400 by 400 pixels; Romanowsky stain; peripheral blood film.
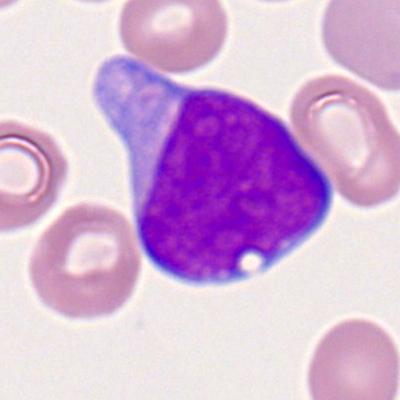

Morphological class = myeloid blast.